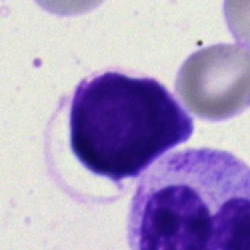 Showing an artifact.